Bone marrow aspirate smear. May-Grünwald-Giemsa/Pappenheim stain:
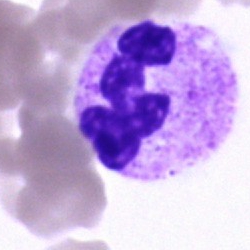

The cell shown is a segmented neutrophil.